Bone marrow smear. 250 by 250 pixels — 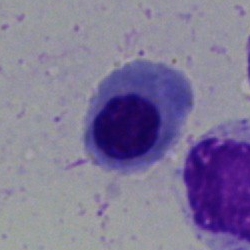

Cell type = nucleated red blood cell.